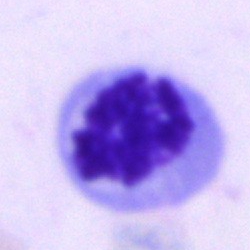

The cell type is nucleated red cell.